Brightfield, 40× oil-immersion objective; 250×250 px; bone marrow aspirate smear
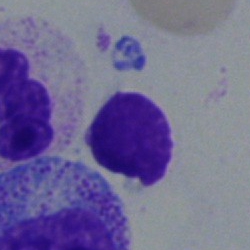

This is a lymphocyte.